Field centered on one cell; bone marrow smear.
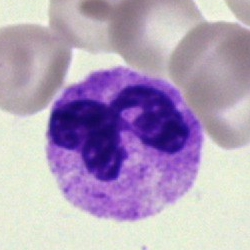
Q: What type of cell is this?
A: Neutrophil (segmented).